Bone marrow smear: 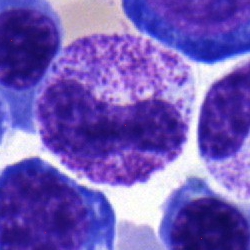Metamyelocyte.